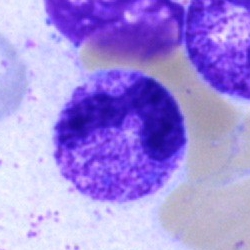Q: Which cell type is shown here?
A: A segmented neutrophil.